Pappenheim-stained; 250×250 px; bone marrow aspirate smear: 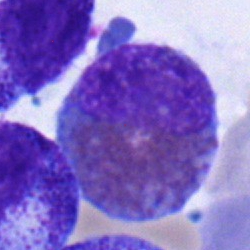 {"cell_type": "eosinophilic granulocyte"}